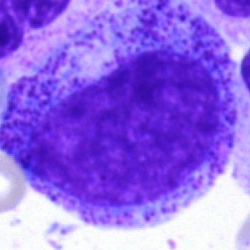Q: Which cell type is shown here?
A: Progranulocyte.